Bone marrow aspirate smear:
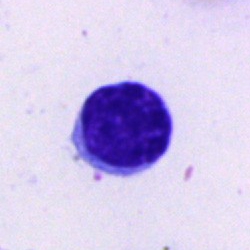 Cell at the center identified as a lymphocyte.